Bone marrow smear — 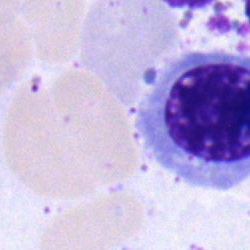 Impression — nucleated red blood cell.